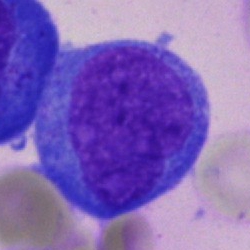The morphological class is blast.